Bone marrow smear: 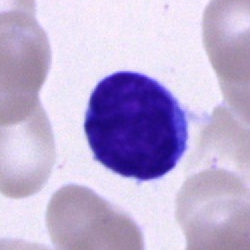

Q: What is shown here?
A: This is a lymphocyte.